Field centered on one cell. Bone marrow smear: 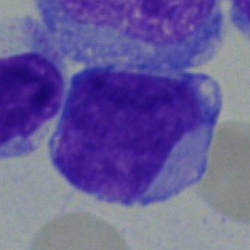
Cell at the center identified as a blast.